Bone marrow aspirate smear.
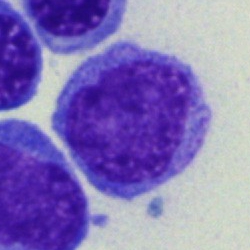

The cell shown is a monocyte.